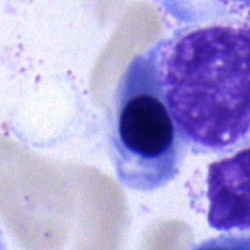 Bone marrow smear showing a normoblast.